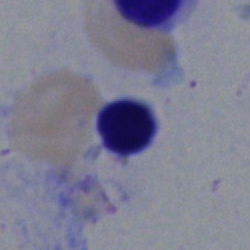

Q: What type of cell is this?
A: It is a normoblast.